Brightfield, 40× oil-immersion objective; bone marrow aspirate smear — 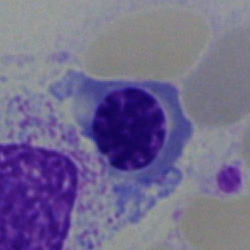
Specimen: bone marrow aspirate smear.
Morphological class: nucleated red blood cell.
Lineage: erythroid.